250 by 250 pixels. Bone marrow aspirate smear. MGG-stained.
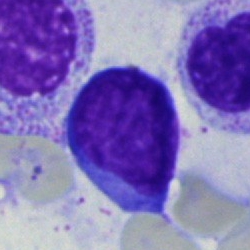
The cell shown is a lymphocyte.